Bone marrow aspirate smear. 40× oil immersion:
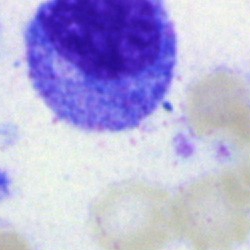 Q: What type of cell is this?
A: A promyelocyte.